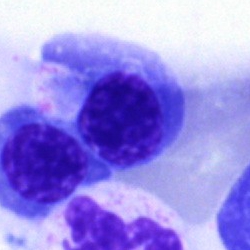

Q: Which cell type is shown here?
A: A nucleated red cell.